Bone marrow smear:
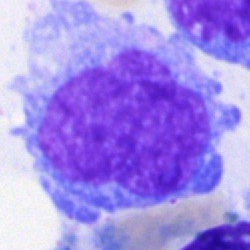

Cell type = blast cell.